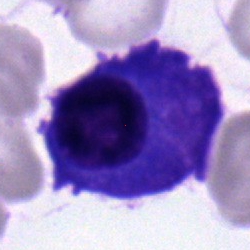

Cell at the center identified as a plasmacyte.